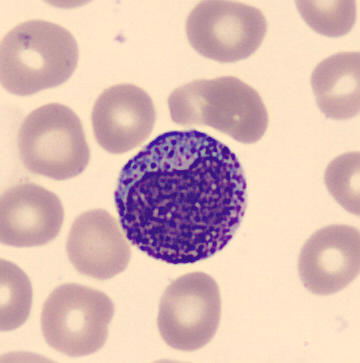
The classification is myelocyte.